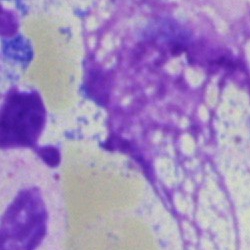 Q: What is shown here?
A: It is an artifact.